Bone marrow smear:
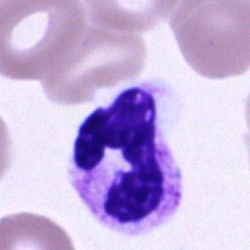
Q: Identify the cell.
A: It is a neutrophil (segmented).